Bone marrow aspirate smear.
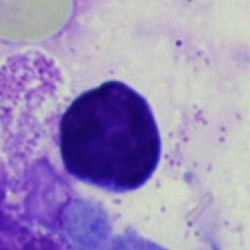

{"cell_type": "lymphocyte", "lineage": "lymphoid"}